Bone marrow aspirate smear; image size 250×250
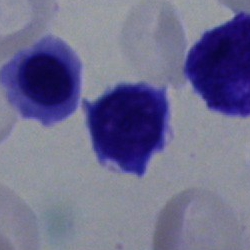
The cell type is lymphocyte.